Bone marrow aspirate smear: 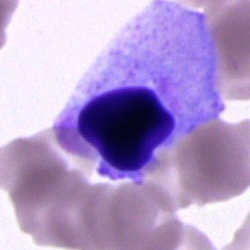 Showing an artifact.